Field centered on one cell. Image size 250×250. Bone marrow aspirate smear:
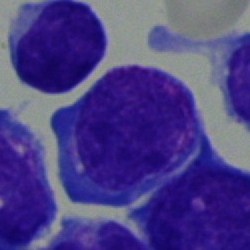

Cell — blast cell.